Peripheral blood film. Romanowsky-type stain. 100× objective, oil immersion:
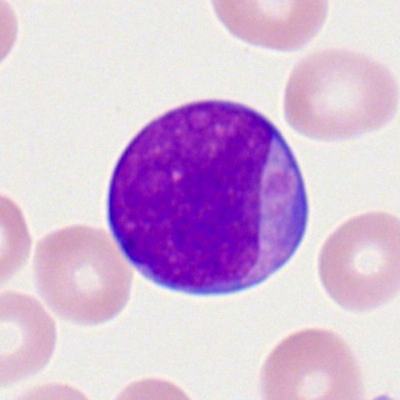Impression — myeloid blast.